Bone marrow aspirate smear
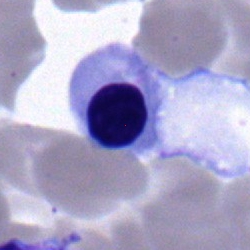

Nucleated red blood cell.